Bone marrow aspirate smear — 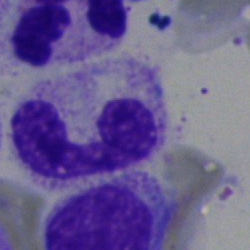 A segmented neutrophil.